Bone marrow aspirate smear
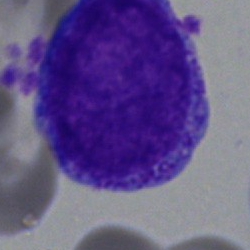 Cell — progranulocyte.